Bone marrow smear:
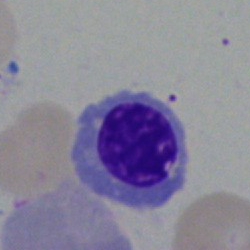

Nucleated red cell.